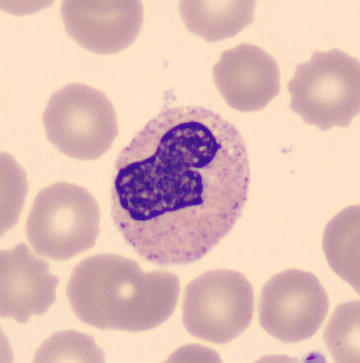Cell type: neutrophil (band).
Acquisition: Peripheral blood smear · field centered on one cell · image size 360×363.